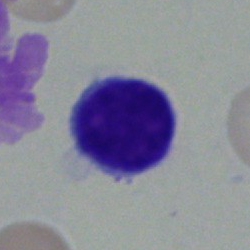 Morphology — lymphocyte.